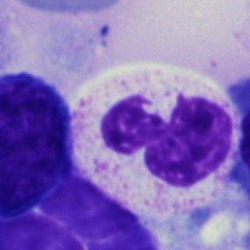Specimen: bone marrow smear.
Cell: neutrophil (segmented).
Lineage: myeloid.